Bone marrow smear · cell of interest centered in the field · image size 250×250.
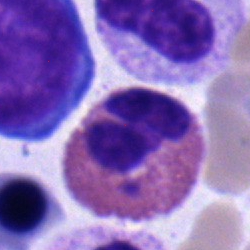 The classification is lymphocyte.